Brightfield, 40× oil-immersion objective · bone marrow aspirate smear: 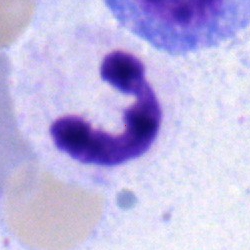 Impression — neutrophil (segmented).